Bone marrow aspirate smear: 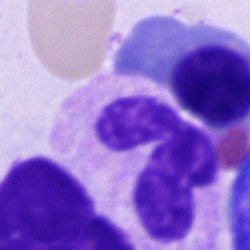

Cell at the center identified as a neutrophil (segmented).